Peripheral blood film — 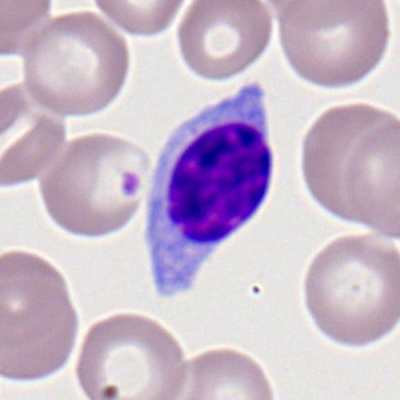
The cell is lymphocyte.